Bone marrow aspirate smear.
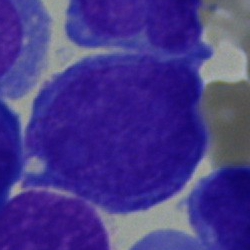

Specimen: bone marrow aspirate smear.
Classification: blast.